Field centered on one cell. 40× oil immersion. Bone marrow aspirate smear
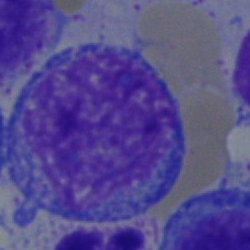Q: What is the morphological classification of this cell?
A: A blast.